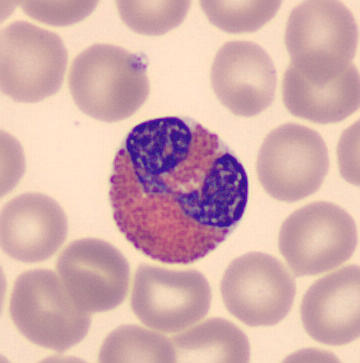Automated cell imaging (CellaVision DM96). Peripheral blood smear.
Cell type — eosinophil.